40× objective, oil immersion; field centered on one cell; bone marrow aspirate smear: 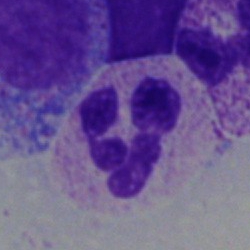

Cell: neutrophil (segmented).